Bone marrow aspirate smear: 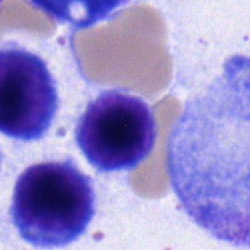

Specimen: bone marrow aspirate smear.
Morphological class: lymphocyte.
Lineage: lymphoid.